250 by 250 pixels · bone marrow smear · MGG-stained.
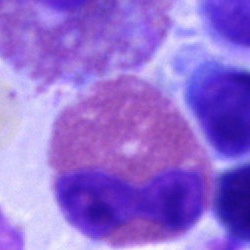This is an eosinophilic granulocyte.